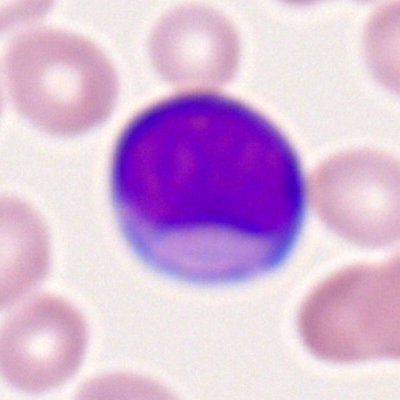

Myeloid blast.